Cell of interest centered in the field. Bone marrow aspirate smear: 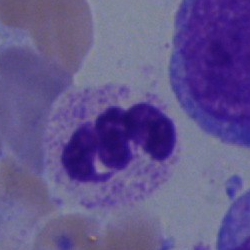

Q: What is the morphological classification of this cell?
A: This is a segmented neutrophil.